Bone marrow smear:
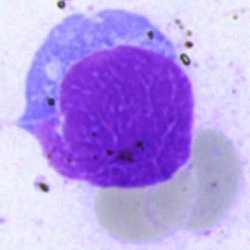

Specimen: bone marrow smear.
Classification: artifact.